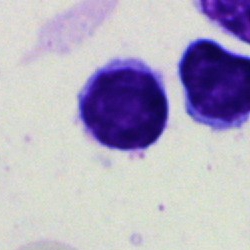

Impression — lymphocyte.